Bone marrow smear
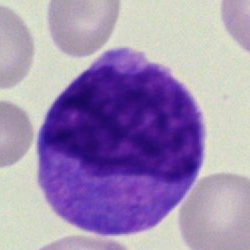 Morphology → monocyte.